Bone marrow aspirate smear.
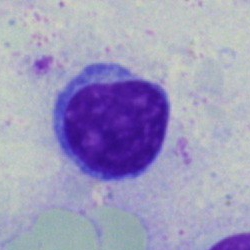

Morphology — lymphocyte.